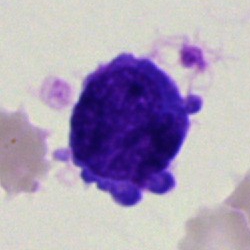
Single-cell crop from a bone marrow smear: blast cell.